Image size 250×250. May-Grünwald-Giemsa stain. Bone marrow smear — 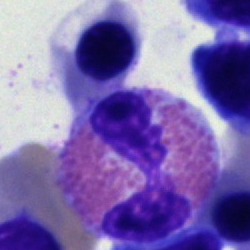
The cell shown is an eosinophil.